Bone marrow smear:
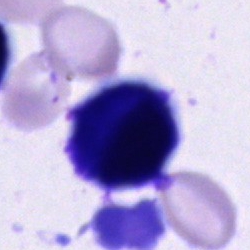 Specimen: bone marrow smear.
Classification: plasmacyte.
Lineage: lymphoid.